Bone marrow smear
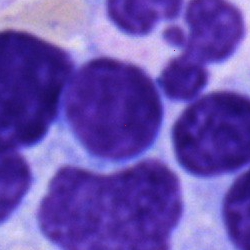 A lymphocyte.